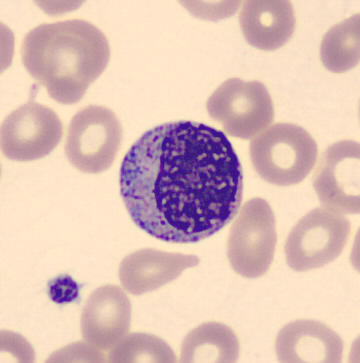

Classification = myelocyte. Preparation: Peripheral blood smear.